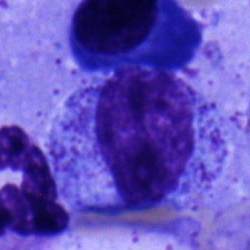 Morphological class = promyelocyte.